Bone marrow aspirate smear
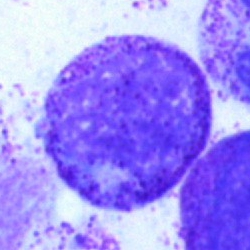

Cell — myelocyte.